Bone marrow aspirate smear.
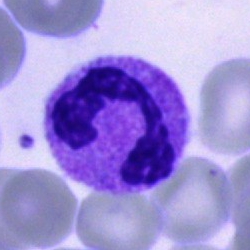
This is a polymorphonuclear neutrophil.